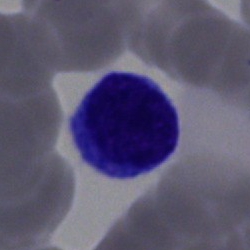
Classification — lymphocyte.